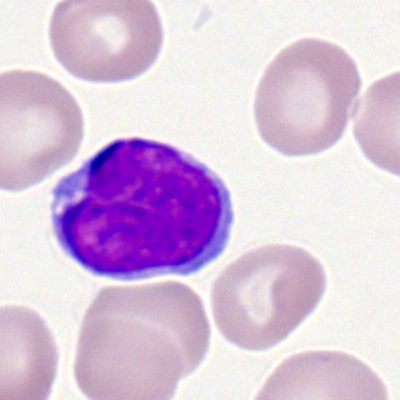 A typical lymphocyte on a peripheral blood smear.